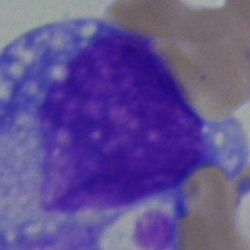

Cell at the center identified as a monocyte.